Bone marrow smear · cropped around one cell — 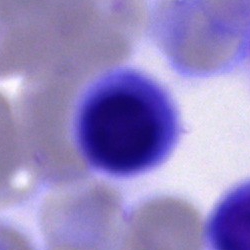

Morphology consistent with an artefact.